Peripheral blood smear
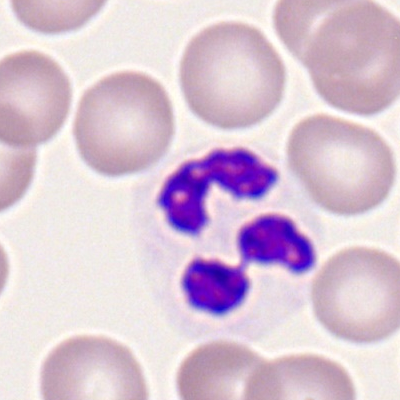Cell at the center identified as a neutrophil (segmented).